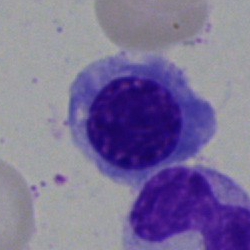

Specimen: bone marrow aspirate smear.
Cell: erythroblast.
Lineage: erythroid.